Pappenheim-stained. Bone marrow smear — 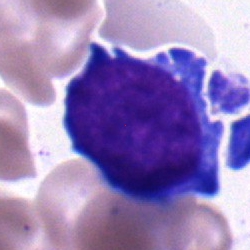

Showing a blast.